Bone marrow smear; 40× oil immersion
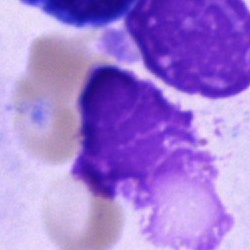Classification: artifact.